Bone marrow smear.
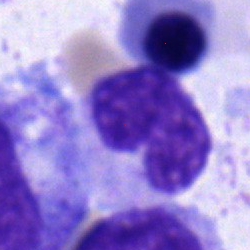Morphology — neutrophil (band).